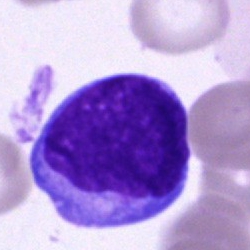Single-cell crop from a bone marrow smear: blast cell.